Bone marrow smear — 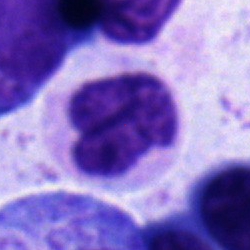Showing a neutrophil (band).